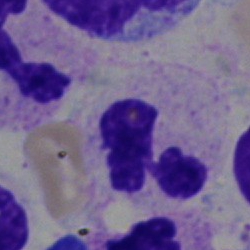

Q: Which cell type is shown here?
A: Polymorphonuclear neutrophil.